Bone marrow smear — 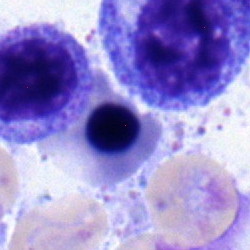Morphology → nucleated red cell.